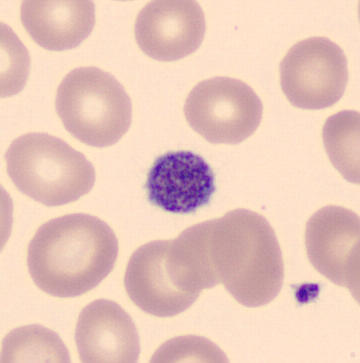A thrombocyte on a peripheral blood smear.